Bone marrow aspirate smear. May-Grünwald-Giemsa/Pappenheim stain: 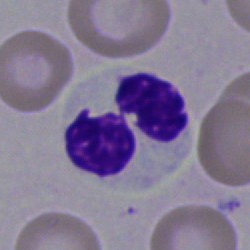{"cell_type": "segmented neutrophil", "lineage": "myeloid"}